Bone marrow aspirate smear
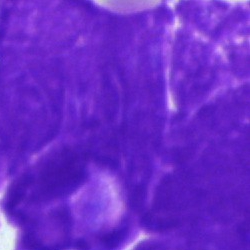

Cell: artifact.